Bone marrow smear; cropped around one cell
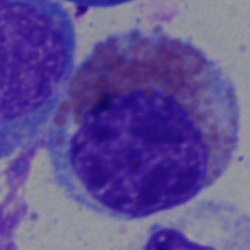

Specimen: bone marrow smear.
Morphological class: eosinophil.